Bone marrow aspirate smear — 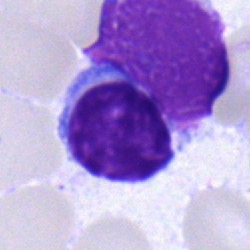

Q: Identify the cell.
A: A lymphocyte.